Peripheral blood smear — 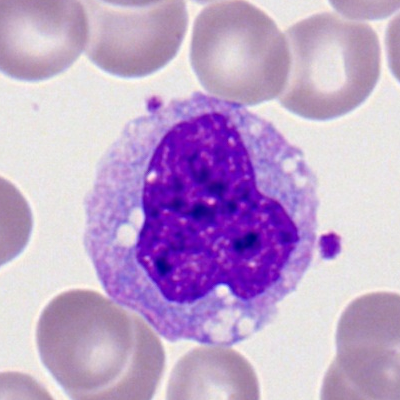Cell — monocyte.